Bone marrow smear. Pappenheim-stained. Field centered on one cell
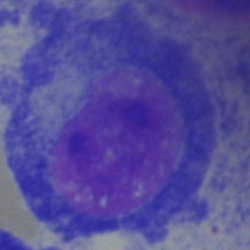

Q: What type of cell is this?
A: This is a plasma cell.